Peripheral blood film.
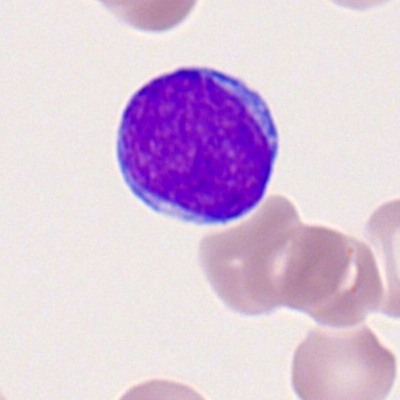A myeloid blast.